Bone marrow aspirate smear:
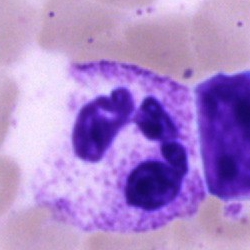 {"cell_type": "neutrophil (segmented)"}